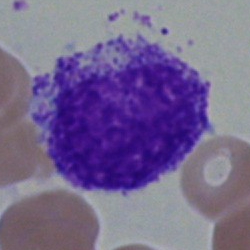 Q: What type of cell is this?
A: It is a myelocyte.